May-Grünwald-Giemsa/Pappenheim stain. Bone marrow smear: 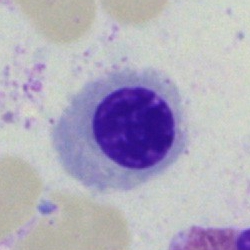 Q: What is the morphological classification of this cell?
A: It is a nucleated red cell.